Bone marrow smear:
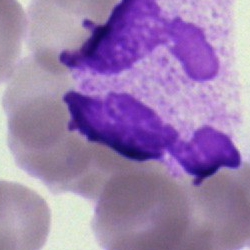 Showing an artefact.